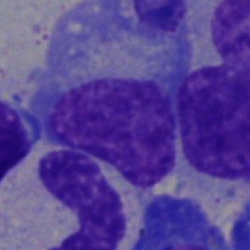
Bone marrow smear showing a plasma cell.